MGG-stained · 250 by 250 pixels · bone marrow smear.
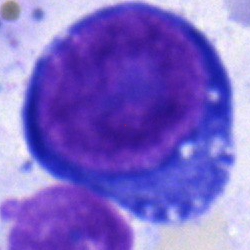 Cell at the center identified as a pronormoblast.